Bone marrow smear: 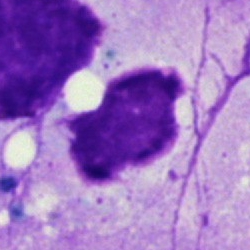 Q: What is shown here?
A: This is an artifact.